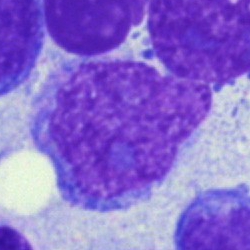

The cell type is artefact.